Bone marrow smear.
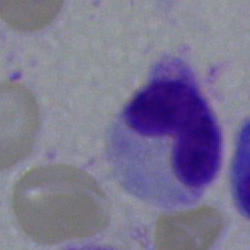

Q: What cell is this?
A: Band-form neutrophil.